Peripheral blood smear: 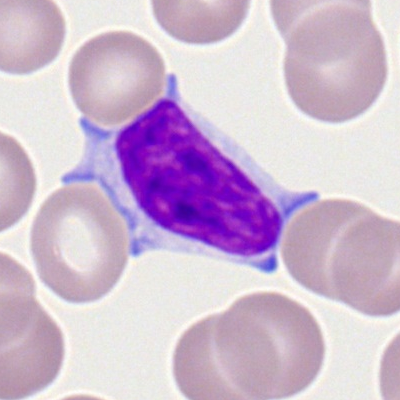 Morphology → lymphocyte.